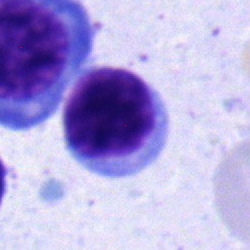Morphological class: lymphocyte.